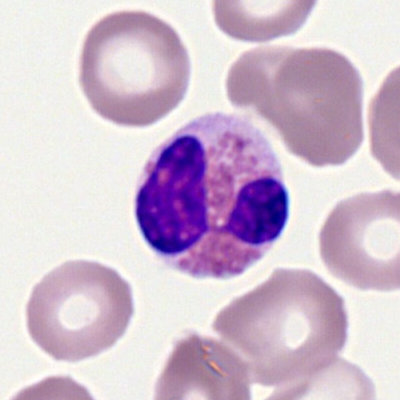Specimen: peripheral blood smear.
Morphological class: eosinophil.
Lineage: myeloid.